Bone marrow aspirate smear: 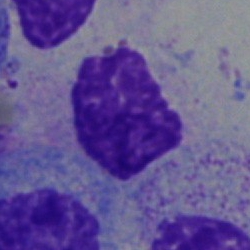

Morphology consistent with a myelocyte.